Cell of interest centered in the field; bone marrow smear — 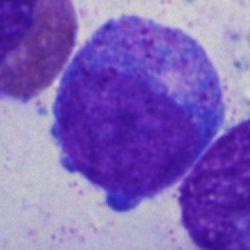
Q: Identify the cell.
A: This is a promyelocyte.